Bone marrow aspirate smear.
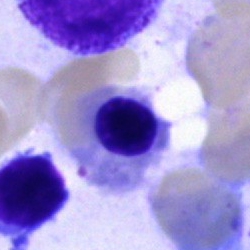 Q: Identify the cell.
A: A nucleated red blood cell.